Pappenheim-stained · bone marrow aspirate smear: 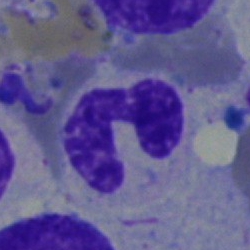
Impression → nucleated red cell.